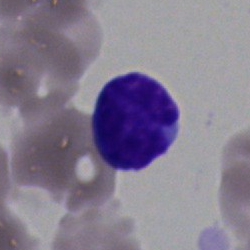Single-cell crop from a bone marrow smear: lymphocyte.